Bone marrow aspirate smear: 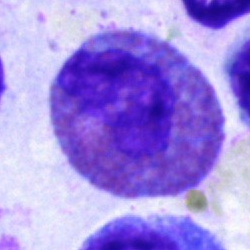

This is an eosinophil.